Bone marrow smear; field centered on one cell
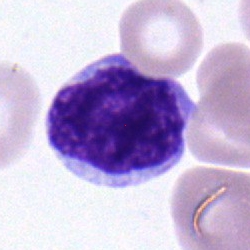 Morphology consistent with a blast.